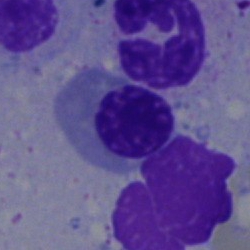

Specimen: bone marrow aspirate smear.
Classification: nucleated red cell.
Lineage: erythroid.